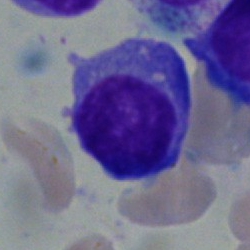Cell at the center identified as a plasmacyte.